Bone marrow smear.
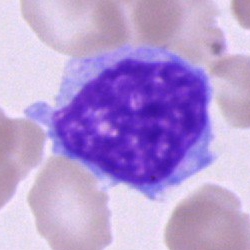 Morphology — blast.